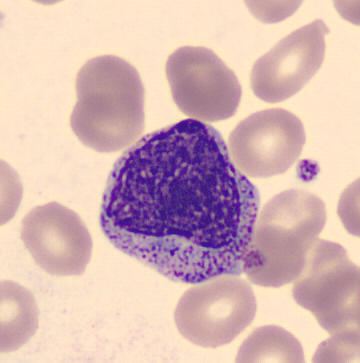This is a myelocyte. Peripheral blood film.